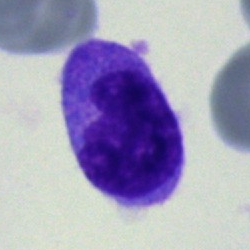 Cell at the center identified as a monocyte.